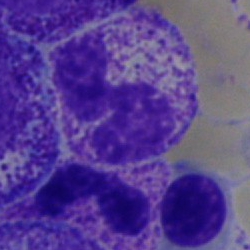 Specimen: bone marrow aspirate smear.
Cell: stab cell.